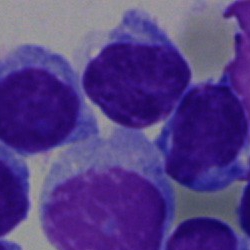

Morphological class — lymphocyte.